Bone marrow smear; May-Grünwald-Giemsa stain: 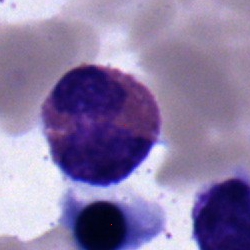

Cell — eosinophilic granulocyte.